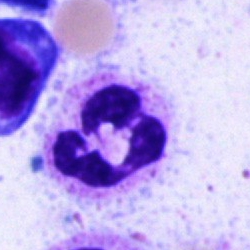
Q: Which cell type is shown here?
A: A polymorphonuclear neutrophil.